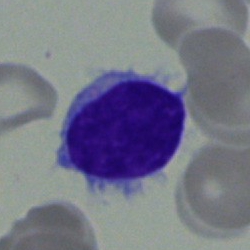

Morphology — lymphocyte.